Bone marrow smear. 250×250 px:
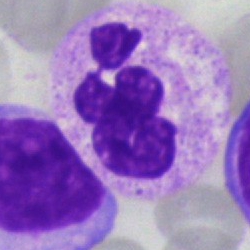

Q: What type of cell is this?
A: It is a neutrophil (segmented).